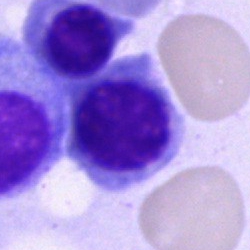

Q: What type of cell is this?
A: Normoblast.